Brightfield microscopy, 40× oil immersion · bone marrow smear.
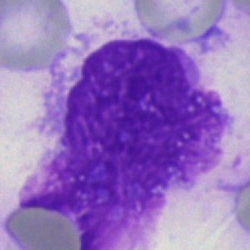
The morphological class is artefact.